Bone marrow aspirate smear.
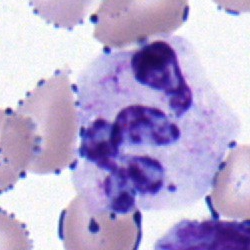

Specimen: bone marrow smear.
Cell type: polymorphonuclear neutrophil.
Lineage: myeloid.